Pappenheim-stained · bone marrow smear.
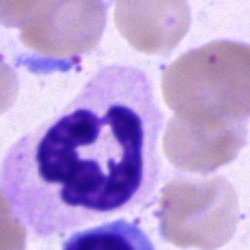 Impression — neutrophil (segmented).